Bone marrow smear: 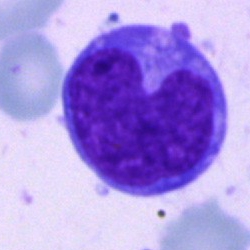

Q: Which cell type is shown here?
A: It is a blast cell.